400 by 400 pixels; peripheral blood film; single-cell crop — 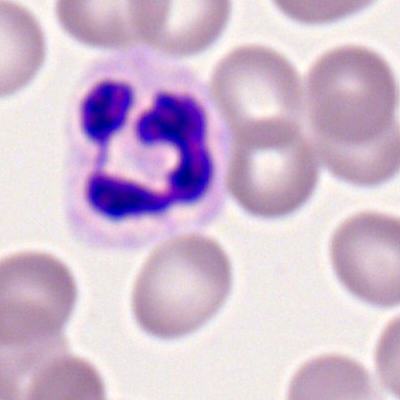
Cell type = segmented neutrophil.